Bone marrow smear; brightfield, 40× oil-immersion objective; May-Grünwald-Giemsa/Pappenheim stain: 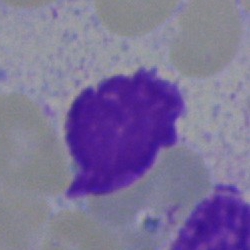

Impression → artifact.